Image size 250×250 · bone marrow aspirate smear
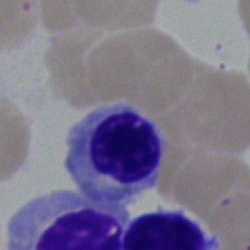

Specimen: bone marrow smear.
Morphological class: nucleated red blood cell.